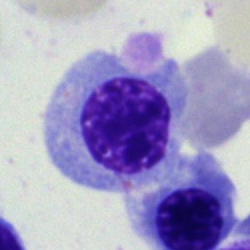Cell: nucleated red blood cell.